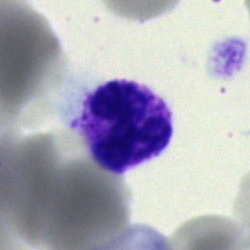The morphological class is segmented neutrophil.